Bone marrow aspirate smear · cell of interest centered in the field · 250×250:
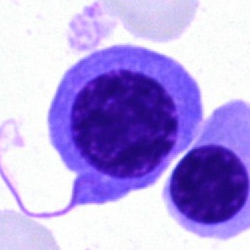

{"cell_type": "nucleated red cell", "lineage": "erythroid"}